Bone marrow aspirate smear · cell of interest centered in the field: 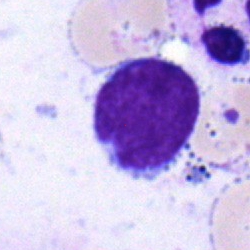Cell at the center identified as a lymphocyte.